Bone marrow aspirate smear; brightfield microscopy, 40× oil immersion; 250×250 px.
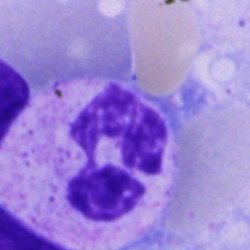Segmented neutrophil.